Bone marrow aspirate smear:
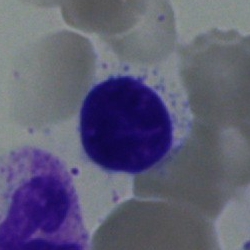
Classification = lymphocyte.